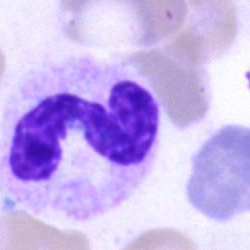This is a band neutrophil.